Bone marrow aspirate smear · 250 by 250 pixels: 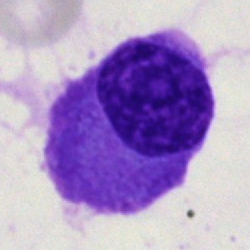
A plasmacyte.